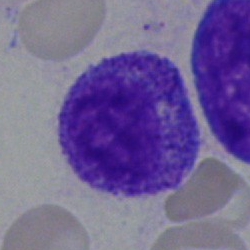Morphology consistent with a myelocyte.